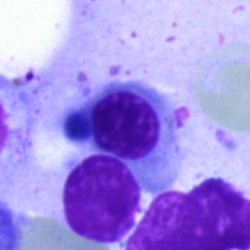The classification is normoblast.